40× objective, oil immersion; bone marrow smear — 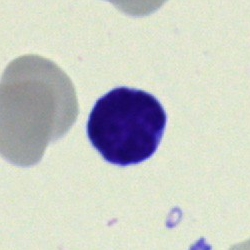
Specimen: bone marrow smear.
Morphological class: lymphocyte.
Lineage: lymphoid.